Bone marrow smear — 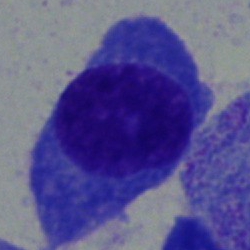 Q: What cell is this?
A: A plasma cell.